Cropped around one cell; bone marrow smear; MGG-stained.
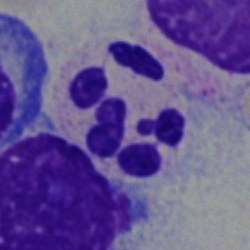
The classification is segmented neutrophil.